Bone marrow smear
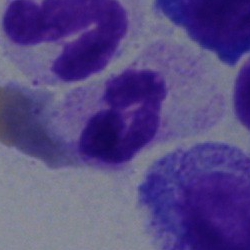

Morphology consistent with a neutrophil (segmented).